250 by 250 pixels · Pappenheim-stained · bone marrow aspirate smear
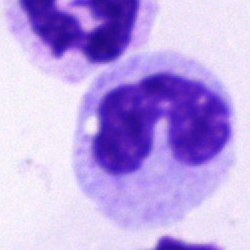 {"cell_type": "stab cell"}